40× objective, oil immersion; field centered on one cell; bone marrow smear: 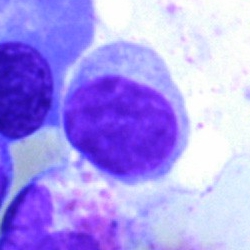Morphology consistent with a lymphocyte.